Bone marrow smear — 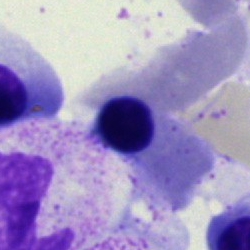

Morphological class: erythroblast.